Bone marrow smear. Brightfield, 40× oil-immersion objective — 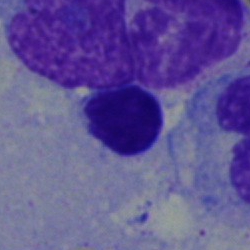

Cell type — lymphocyte.